Bone marrow smear · cell of interest centered in the field.
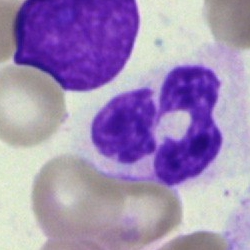Q: What is shown here?
A: A neutrophil (segmented).